May-Grünwald-Giemsa/Pappenheim stain; bone marrow aspirate smear; cropped around one cell.
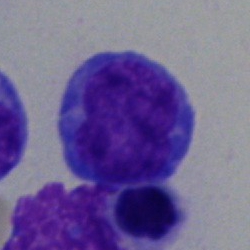

Morphology → blast cell.